Image size 250×250; bone marrow smear; 40× objective, oil immersion: 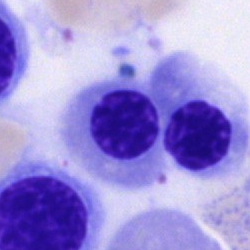Specimen: bone marrow smear.
Cell type: normoblast.